Bone marrow aspirate smear · Pappenheim-stained — 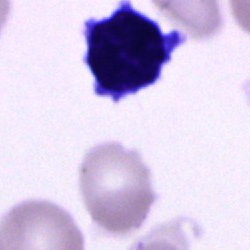

Morphology consistent with an unidentifiable cell.